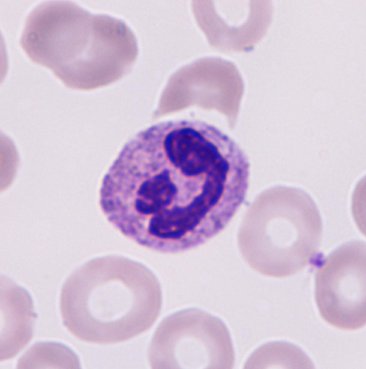 Peripheral blood film. The morphological class is neutrophilic granulocyte.